Image size 250×250. Bone marrow aspirate smear — 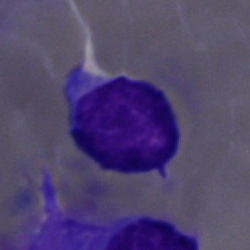
The cell type is lymphocyte.